250×250 · brightfield microscopy, 40× oil immersion · bone marrow smear — 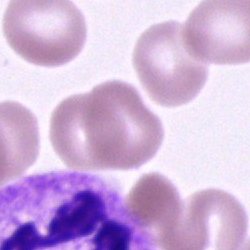
Morphology consistent with a segmented neutrophil.